250×250 px. Bone marrow aspirate smear — 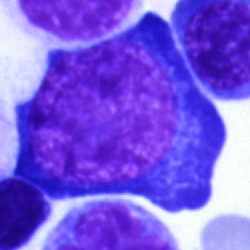
Morphology — proerythroblast.